Bone marrow smear · Pappenheim-stained: 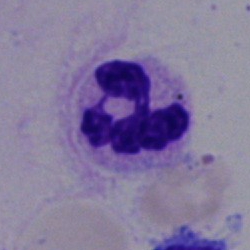 The cell is segmented neutrophil.